Bone marrow aspirate smear — 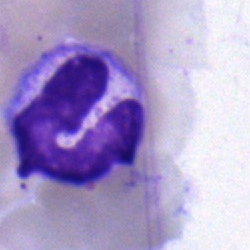 A neutrophil (segmented).